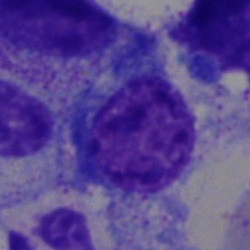 Specimen: bone marrow smear.
Morphological class: lymphocyte.
Lineage: lymphoid.